Bone marrow aspirate smear · brightfield microscopy, 40× oil immersion — 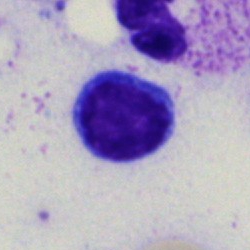

The cell shown is a lymphocyte.